Bone marrow aspirate smear:
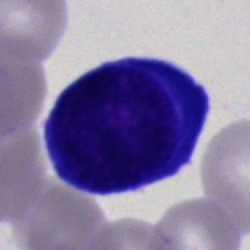
Morphology → lymphocyte.